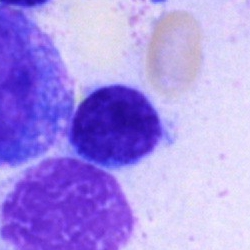Morphology → lymphocyte.